Bone marrow smear
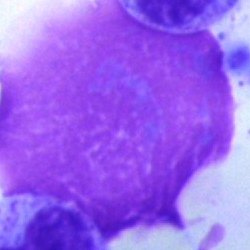

Q: What is shown here?
A: It is an artifact.